Bone marrow smear: 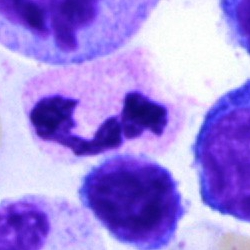 Cell type: segmented neutrophil.